Bone marrow smear.
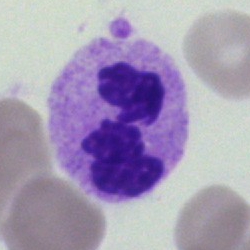
The morphological class is segmented neutrophil.